Peripheral blood smear — 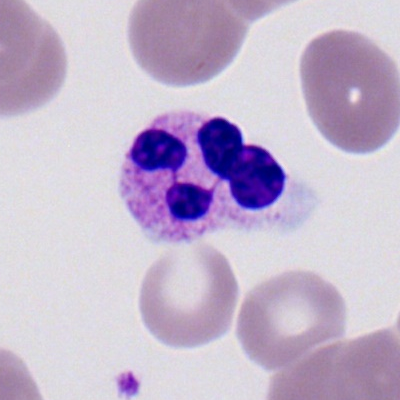

The classification is neutrophil (segmented).